Romanowsky stain; peripheral blood film: 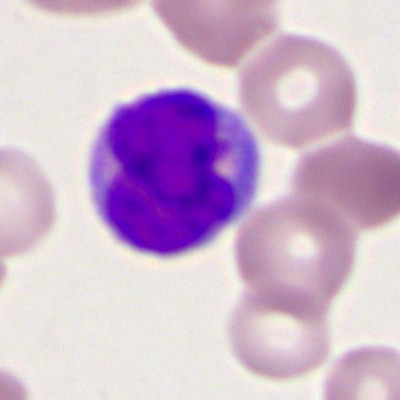Morphology → myeloid blast.